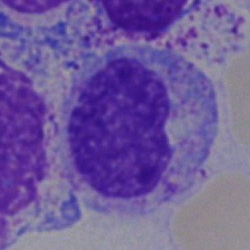Cell — myelocyte.